Bone marrow aspirate smear:
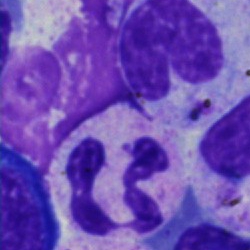

Q: What is shown here?
A: This is a neutrophil (segmented).